Pappenheim-stained; bone marrow aspirate smear; field centered on one cell: 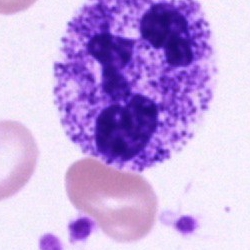 Polymorphonuclear neutrophil.